Bone marrow smear. Image size 250×250.
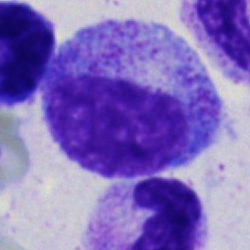{"cell_type": "myelocyte"}